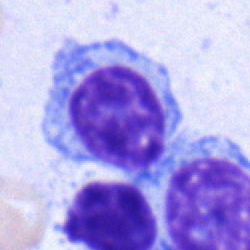 Morphology consistent with a lymphocyte.